Peripheral blood film:
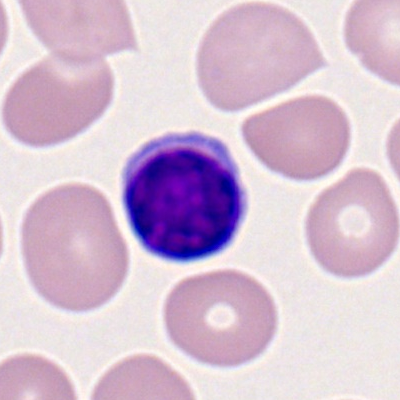Cell at the center identified as a typical lymphocyte.